Bone marrow aspirate smear. Cropped around one cell.
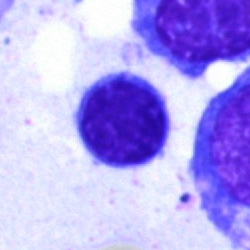Q: What cell is this?
A: This is a lymphocyte.